Bone marrow aspirate smear.
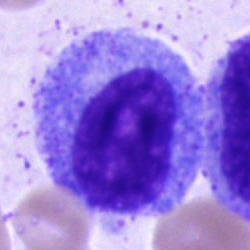

The cell shown is a progranulocyte.